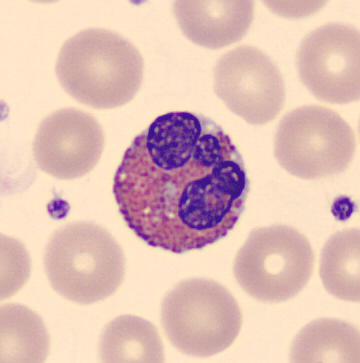
The cell type is eosinophilic granulocyte. Acquisition: Peripheral blood film. MGG stain. 360×363.